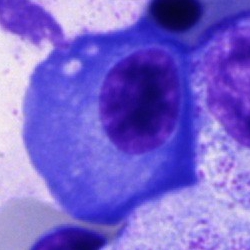 Bone marrow aspirate smear, cell at the center — plasma cell.